Bone marrow smear: 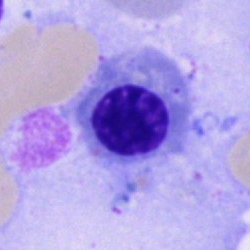

{"cell_type": "normoblast"}